Peripheral blood smear: 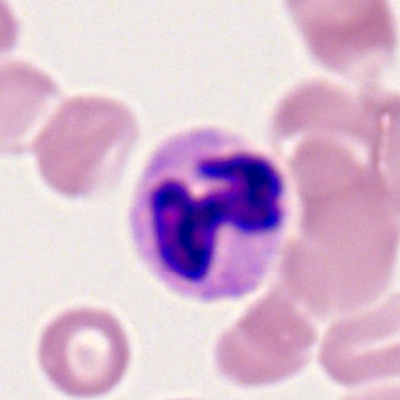 Morphology → segmented neutrophil.